Bone marrow aspirate smear.
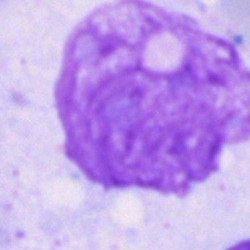Artefact.